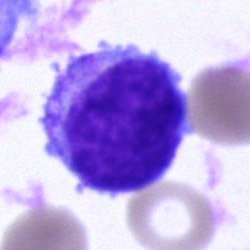

The classification is blast cell.